Bone marrow aspirate smear
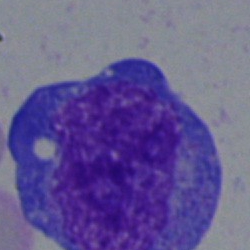
Q: What cell is this?
A: A blast.